Bone marrow aspirate smear:
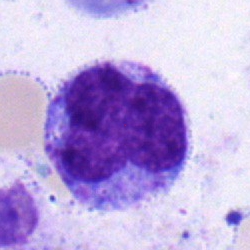Specimen: bone marrow aspirate smear.
Cell type: monocyte.
Lineage: myeloid.